Bone marrow aspirate smear:
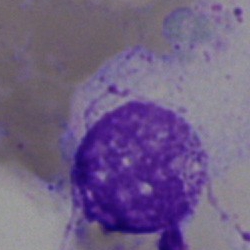Specimen: bone marrow aspirate smear.
Cell type: artifact.